Peripheral blood smear. Cropped around one cell
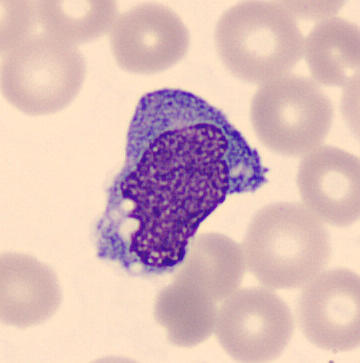
Impression → monocyte.